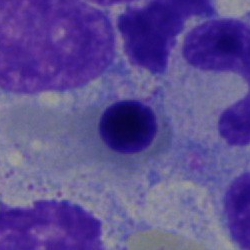Q: What is shown here?
A: Nucleated red cell.